Bone marrow smear · 250 by 250 pixels · cell of interest centered in the field.
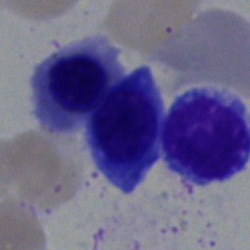 Morphological class = normoblast.